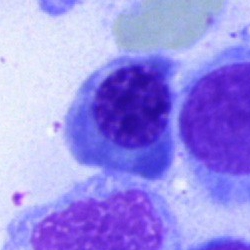 The cell type is normoblast.